250×250. May-Grünwald-Giemsa stain. Bone marrow aspirate smear: 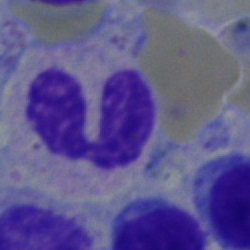Cell type: neutrophil (segmented).